Cropped around one cell; bone marrow smear: 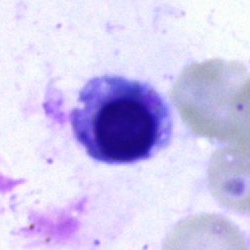 Cell type — nucleated red cell.